Peripheral blood film: 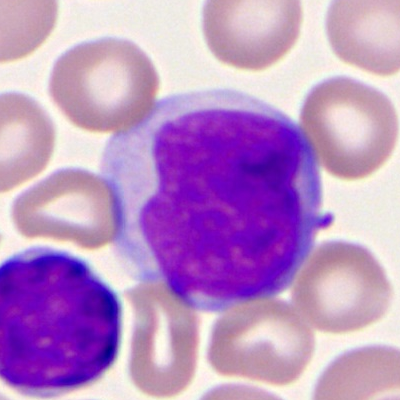 This is a myeloid blast.